Bone marrow smear. 250×250. May-Grünwald-Giemsa stain
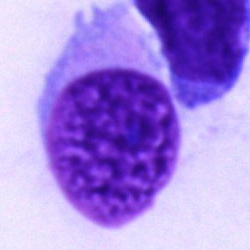Q: Identify the cell.
A: An unidentifiable cell.